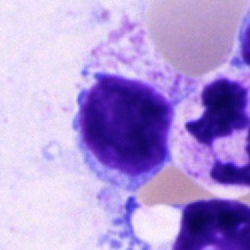 Classification = lymphocyte.